250 by 250 pixels; bone marrow aspirate smear:
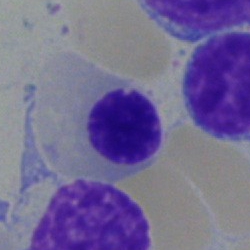 Q: Which cell type is shown here?
A: It is a normoblast.